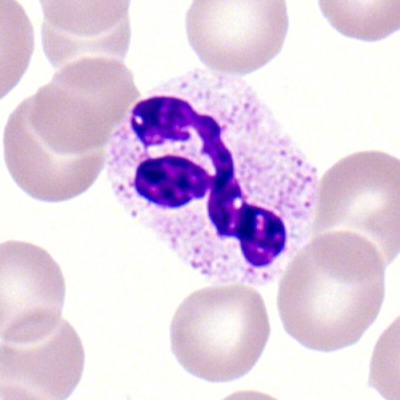

Q: What cell is this?
A: It is a segmented neutrophil.